Bone marrow smear. MGG-stained:
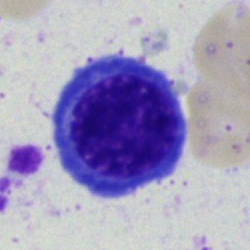
This is a nucleated red cell.